MGG-stained; bone marrow smear; 250 by 250 pixels:
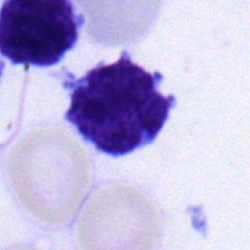

Cell type = lymphocyte.